400×400 px; peripheral blood smear; 100× oil immersion:
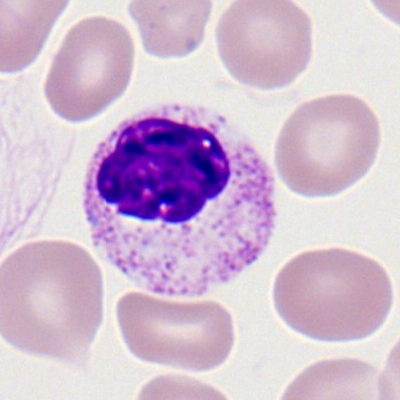

Classification = neutrophil (segmented).